Bone marrow aspirate smear. Brightfield microscopy, 40× oil immersion. Image size 250×250:
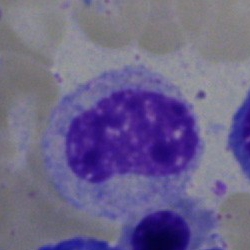Q: What cell is this?
A: This is a metamyelocyte.